Brightfield, 40× oil-immersion objective · bone marrow smear: 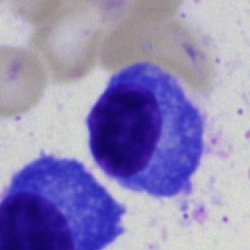Showing a plasma cell.